Peripheral blood smear — 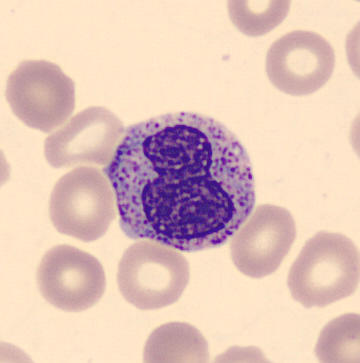

Morphological class: metamyelocyte.